Bone marrow aspirate smear
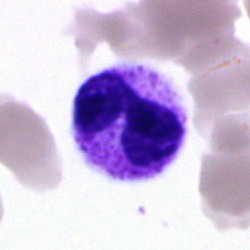

Q: What cell is this?
A: A neutrophil (segmented).